Peripheral blood smear · 400×400 px:
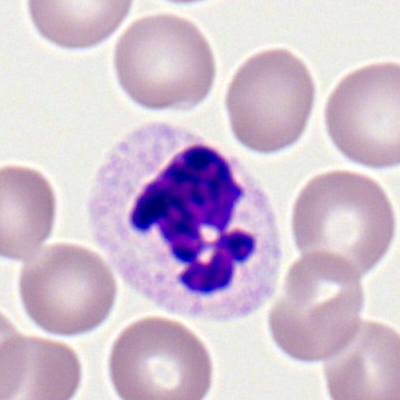 Cell at the center identified as a neutrophil (segmented).